250×250 px. Bone marrow smear:
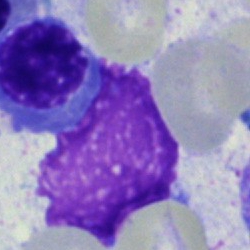 Specimen: bone marrow aspirate smear.
Cell type: artifact.